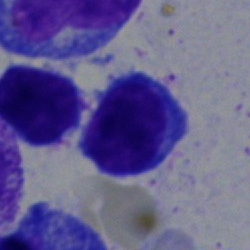

The classification is lymphocyte.